Bone marrow aspirate smear: 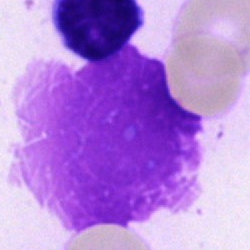
Q: What is shown here?
A: Artifact.